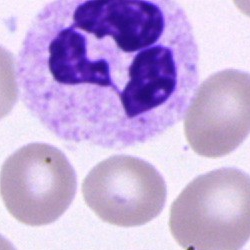The classification is polymorphonuclear neutrophil.